Peripheral blood film.
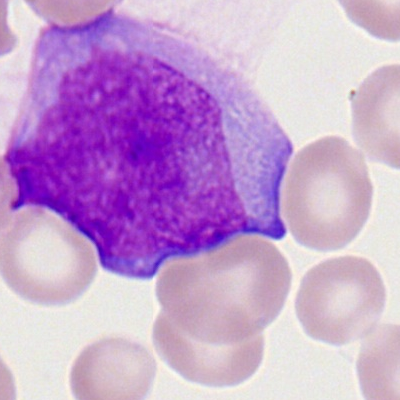Showing a myeloblast.